Bone marrow smear: 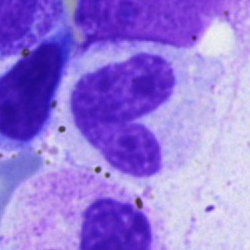The cell shown is a band-form neutrophil.